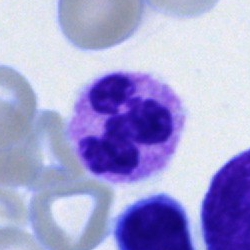

Q: Identify the cell.
A: It is a segmented neutrophil.